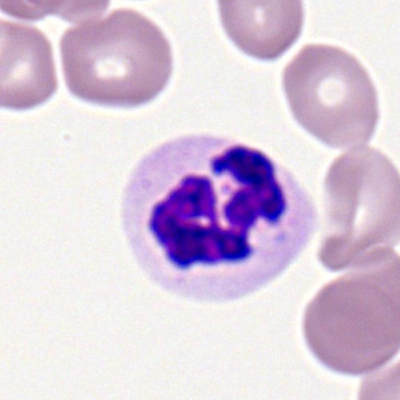
Impression → polymorphonuclear neutrophil.